Bone marrow aspirate smear · 250×250 px: 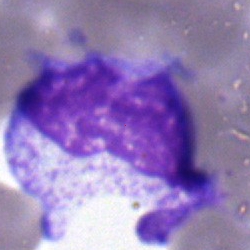
The cell type is metamyelocyte.